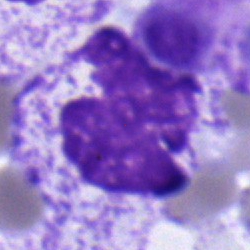 Showing a polymorphonuclear neutrophil.